Bone marrow smear:
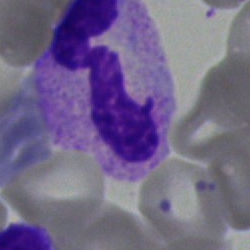 Specimen: bone marrow smear.
Morphological class: neutrophil (segmented).
Lineage: myeloid.